Peripheral blood smear:
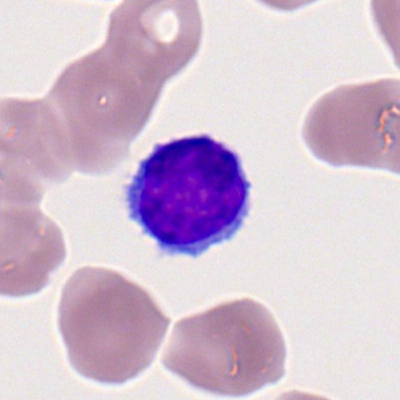
The cell shown is a typical lymphocyte.